Bone marrow smear
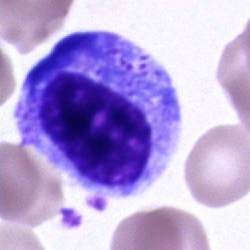

Showing an unidentifiable cell.